Bone marrow aspirate smear; 250×250 px; brightfield microscopy, 40× oil immersion — 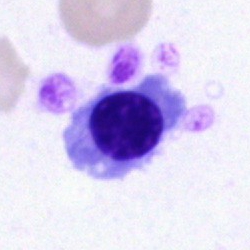

Classification — erythroblast.